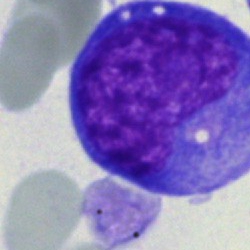
A blast cell on a bone marrow smear.